Bone marrow aspirate smear:
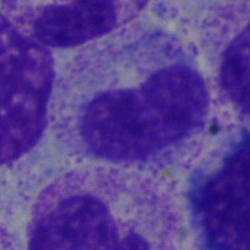

Impression → stab cell.